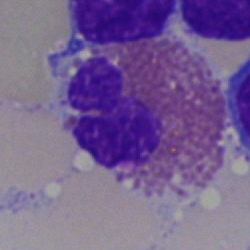The cell shown is an eosinophilic granulocyte.